Bone marrow aspirate smear
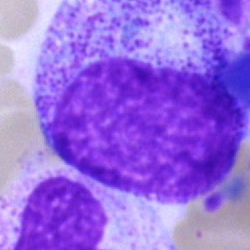 This is a progranulocyte.